Peripheral blood smear; cell of interest centered in the field.
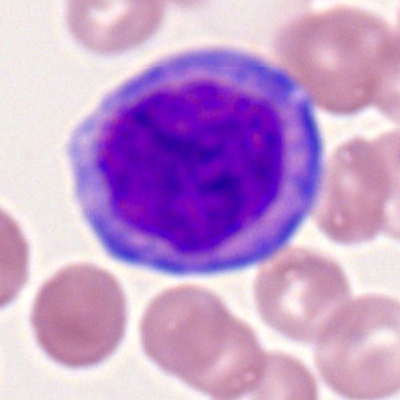Specimen: peripheral blood film.
Classification: myeloid blast.
Lineage: myeloid.